Bone marrow smear:
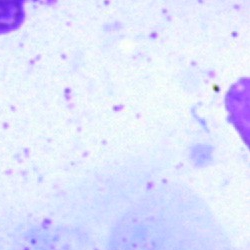Classification: artefact.